Bone marrow smear:
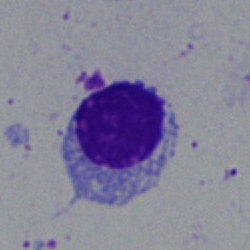
Q: What cell is this?
A: This is a nucleated red blood cell.